400×400; peripheral blood smear; 100× oil immersion, 14.14 px/µm: 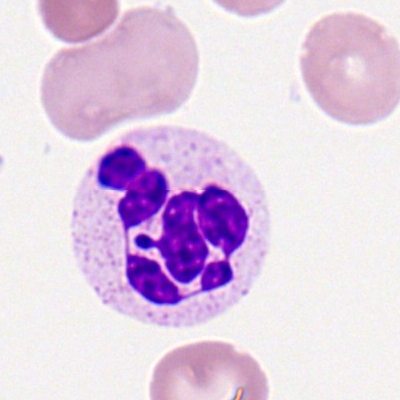
Q: Identify the cell.
A: This is a polymorphonuclear neutrophil.